Brightfield, 100× oil-immersion objective. Peripheral blood film — 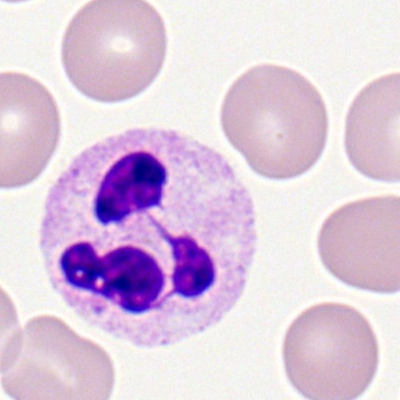
The cell shown is a neutrophil (segmented).